MGG-stained; bone marrow aspirate smear; brightfield, 40× oil-immersion objective
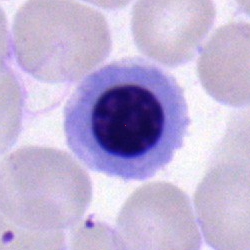

Specimen: bone marrow smear.
Cell: erythroblast.
Lineage: erythroid.